Bone marrow aspirate smear — 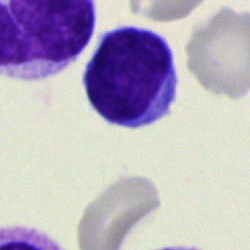

Cell = lymphocyte.